Bone marrow aspirate smear.
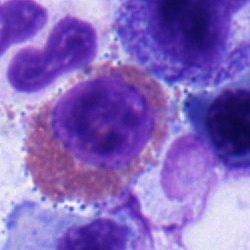 This is an eosinophilic granulocyte.